Bone marrow aspirate smear. Image size 250×250:
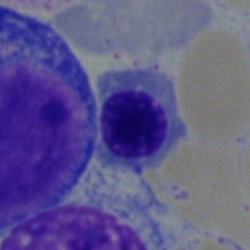

This is a nucleated red blood cell.